250×250 px. Bone marrow aspirate smear.
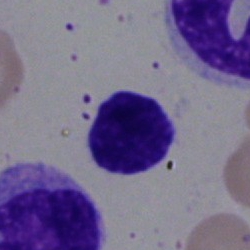Cell — lymphocyte.